Bone marrow smear; image size 250×250: 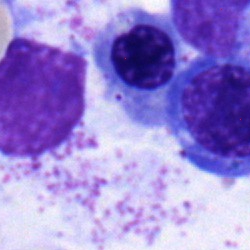

Morphology — normoblast.